Bone marrow smear.
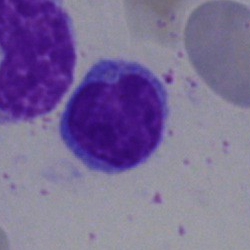Cell = lymphocyte.